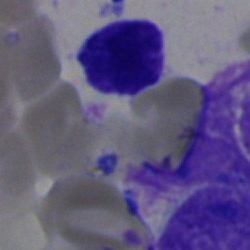

A lymphocyte.